Bone marrow smear.
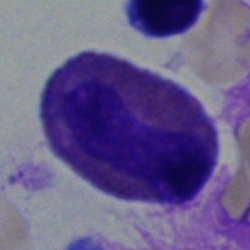

Cell at the center identified as an eosinophilic granulocyte.